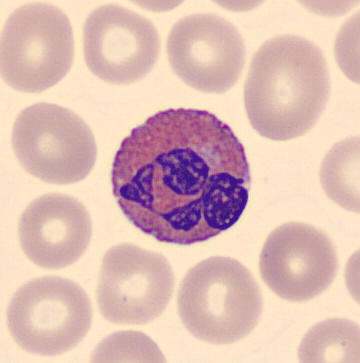

Impression — eosinophilic granulocyte.
Acquisition: Peripheral blood film. Single-cell crop.